Bone marrow aspirate smear.
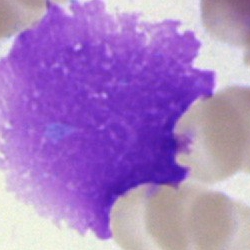The cell shown is an artifact.